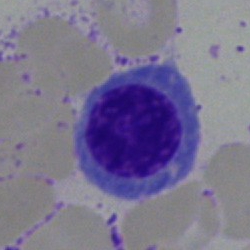
Impression — nucleated red blood cell.